Bone marrow smear. May-Grünwald-Giemsa/Pappenheim stain. Field centered on one cell: 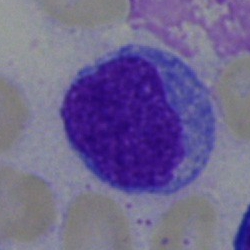
Specimen: bone marrow aspirate smear.
Cell type: lymphocyte.